Bone marrow smear: 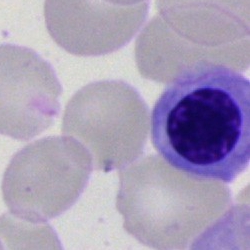
This is a nucleated red cell.